Bone marrow aspirate smear. Pappenheim-stained: 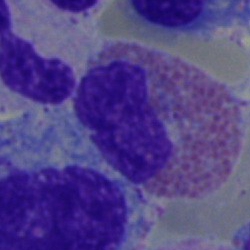 An eosinophilic granulocyte.